Bone marrow aspirate smear:
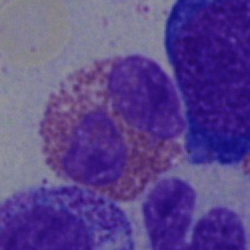 Morphological class — eosinophil.